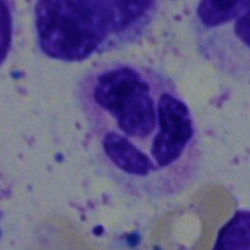Classification = segmented neutrophil.